40× objective, oil immersion. Bone marrow aspirate smear
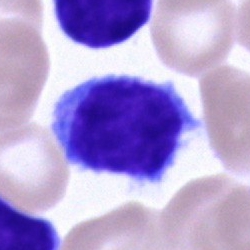
Impression → lymphocyte.